Image size 250×250; bone marrow smear; brightfield, 40× oil-immersion objective.
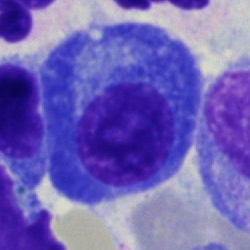

Specimen: bone marrow aspirate smear.
Classification: plasmacyte.